Bone marrow smear · May-Grünwald-Giemsa stain · brightfield microscopy, 40× oil immersion:
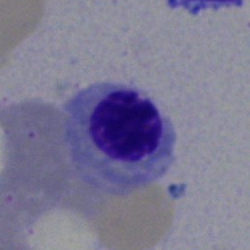

Impression — normoblast.